Image size 250×250 · bone marrow smear — 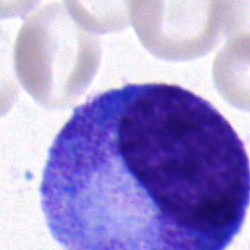Showing a promyelocyte.